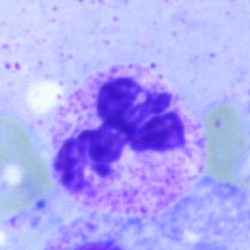
Q: Which cell type is shown here?
A: It is a neutrophil (segmented).